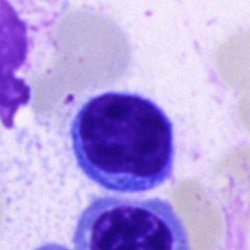 Q: What is shown here?
A: This is a lymphocyte.